Romanowsky-stained · peripheral blood smear:
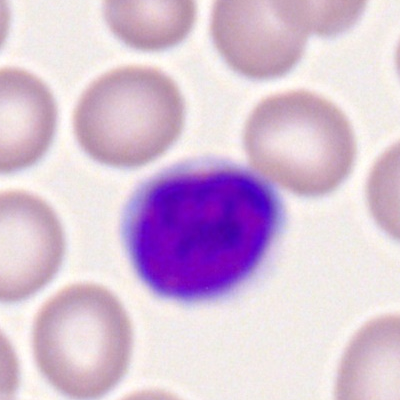{"cell_type": "typical lymphocyte"}